40× oil immersion · bone marrow smear — 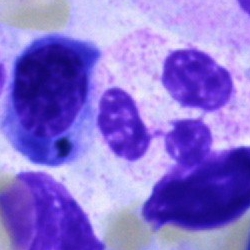

Showing a segmented neutrophil.